Bone marrow aspirate smear · Pappenheim-stained:
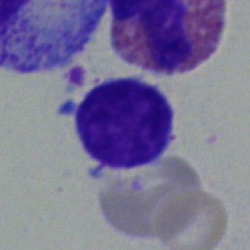The classification is lymphocyte.